Bone marrow aspirate smear · 250×250 · Pappenheim-stained: 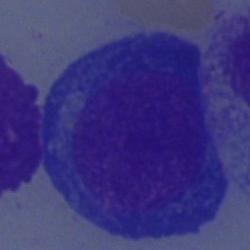Q: Identify the cell.
A: A nucleated red cell.